Cell of interest centered in the field · bone marrow smear:
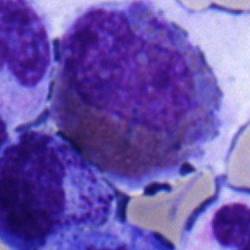
Q: What cell is this?
A: It is an eosinophil.